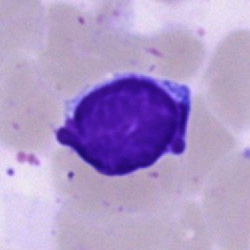The cell type is lymphocyte.